Bone marrow smear
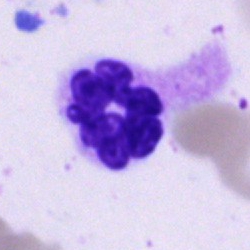
A polymorphonuclear neutrophil.